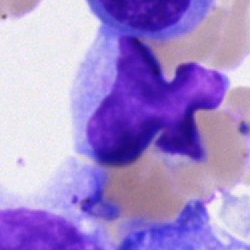

Cell at the center identified as an artifact.